Bone marrow aspirate smear:
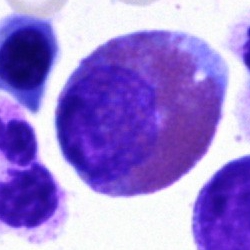

Q: Which cell type is shown here?
A: Eosinophil.